Bone marrow smear
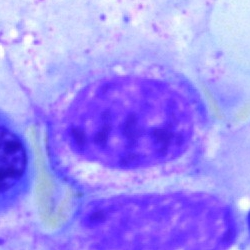

Classification — myelocyte.